Bone marrow smear:
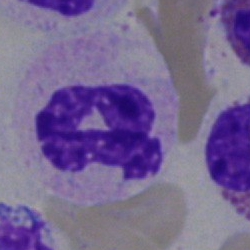

Specimen: bone marrow smear.
Morphological class: polymorphonuclear neutrophil.